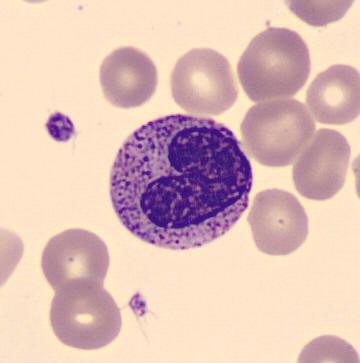

Peripheral blood film.

Morphology consistent with a metamyelocyte.